Bone marrow smear — 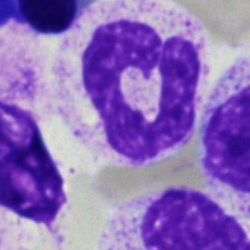

Morphology consistent with a polymorphonuclear neutrophil.